Image size 250×250. Bone marrow smear:
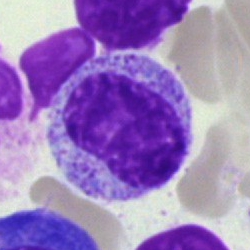 Showing a myelocyte.